Bone marrow aspirate smear:
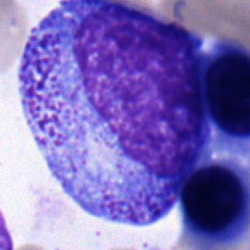

Classification: progranulocyte.